Brightfield microscopy, 40× oil immersion; 250×250; bone marrow aspirate smear
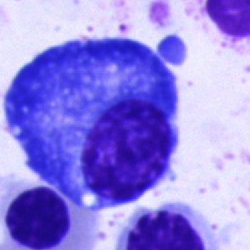 Morphological class: plasma cell.